Bone marrow aspirate smear · brightfield, 40× oil-immersion objective — 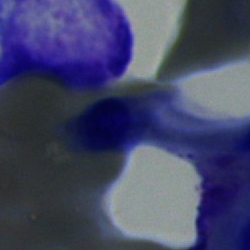Morphology consistent with a nucleated red cell.